Bone marrow smear.
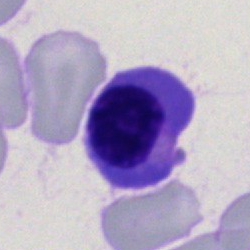Q: What cell is this?
A: It is a normoblast.